250×250. Bone marrow aspirate smear. Brightfield, 40× oil-immersion objective — 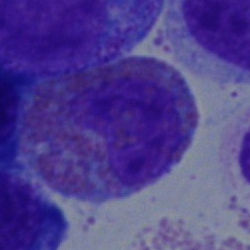

Q: Identify the cell.
A: An eosinophilic granulocyte.